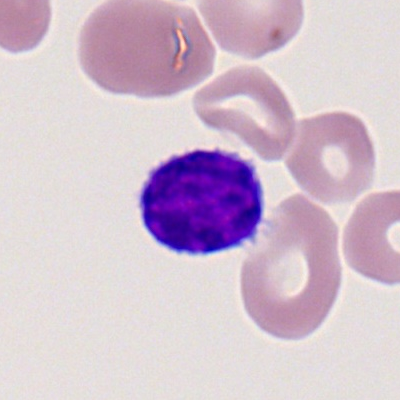Q: What is shown here?
A: Lymphocyte.